Cropped around one cell. Peripheral blood film: 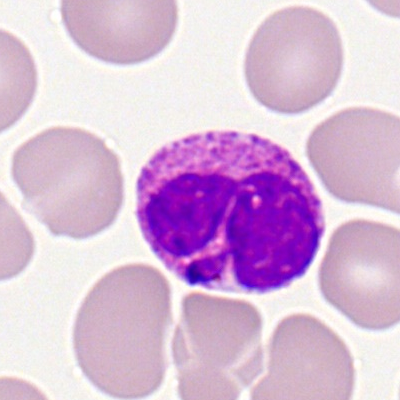 Cell type = eosinophil.